Bone marrow smear · brightfield, 40× oil-immersion objective · single-cell crop
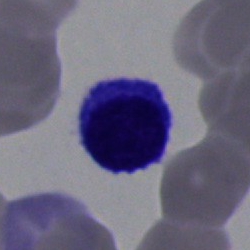
Morphology → lymphocyte.